Peripheral blood film; 400×400; 100× oil immersion
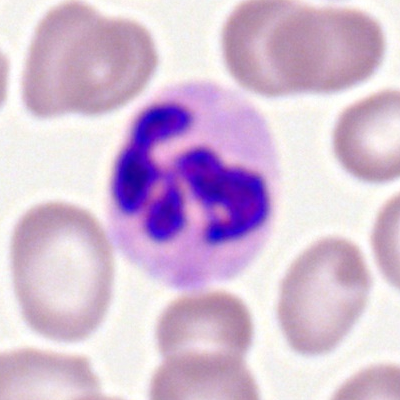Q: What cell is this?
A: A polymorphonuclear neutrophil.